40× oil immersion · Pappenheim-stained · bone marrow aspirate smear: 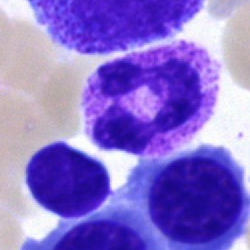Neutrophil (segmented).